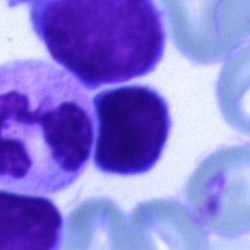 This is a segmented neutrophil.